Field centered on one cell · bone marrow smear: 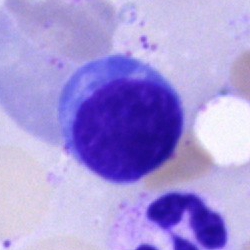
Showing a lymphocyte.